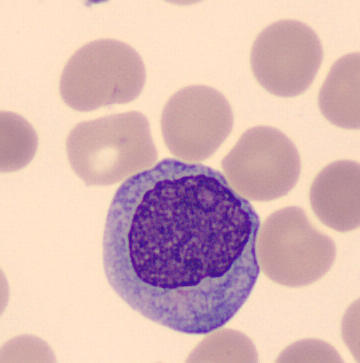

The cell type is monocyte.

May Grünwald-Giemsa stain. Peripheral blood film.